Pappenheim-stained; bone marrow aspirate smear:
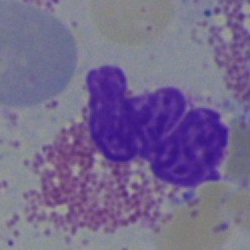 Classification = eosinophilic granulocyte.